MGG-stained · 40× oil immersion · bone marrow smear
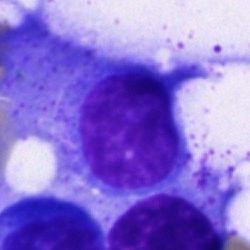 Morphology consistent with a blast.